Bone marrow smear
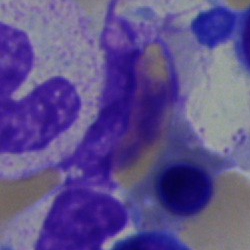

Cell = normoblast.